Bone marrow aspirate smear
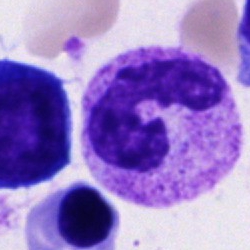

Morphological class = band neutrophil.